Bone marrow aspirate smear. Single-cell crop. Brightfield microscopy, 40× oil immersion.
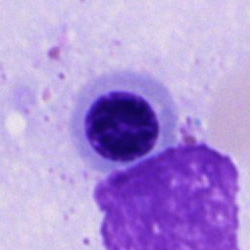
Classification = nucleated red cell.